Bone marrow aspirate smear. Brightfield microscopy, 40× oil immersion. Field centered on one cell: 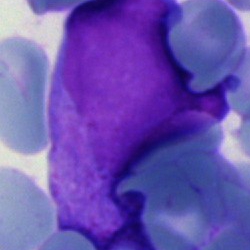
Specimen: bone marrow aspirate smear.
Classification: blast.